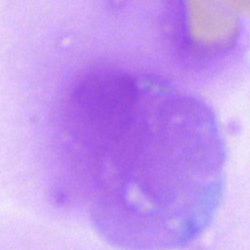
Bone marrow smear showing an artifact.